Bone marrow smear; cropped around one cell; Pappenheim-stained
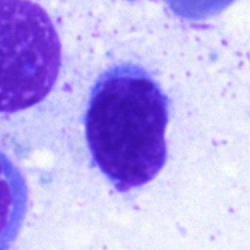
Cell type = lymphocyte.